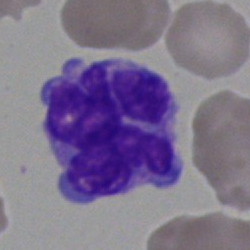

Bone marrow smear showing an unidentifiable cell.